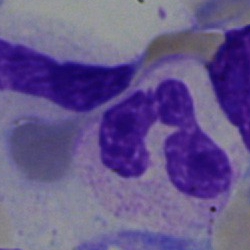
The classification is segmented neutrophil.